Bone marrow smear: 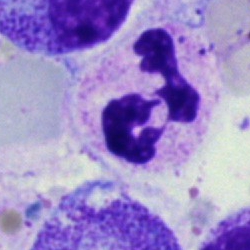
Specimen: bone marrow smear.
Classification: segmented neutrophil.
Lineage: myeloid.